May-Grünwald-Giemsa/Pappenheim stain. Bone marrow smear. 250×250.
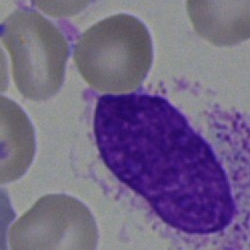

Morphological class = artefact.